250 by 250 pixels; bone marrow smear; 40× objective, oil immersion:
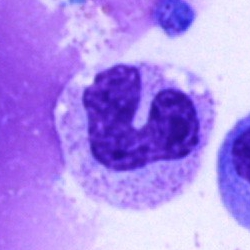Impression — neutrophil (band).